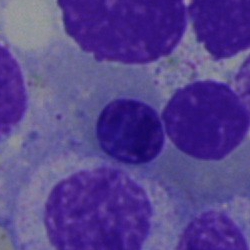
Morphological class: nucleated red cell.